Bone marrow smear. Cell of interest centered in the field.
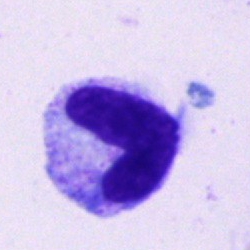Impression → band-form neutrophil.